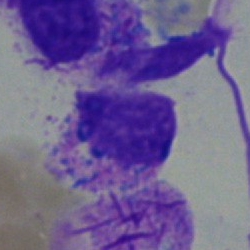
Morphology consistent with a cell with bundled Auer rods.